Bone marrow smear. Single-cell crop. 250 by 250 pixels.
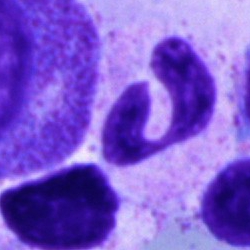
Q: What is the morphological classification of this cell?
A: It is a polymorphonuclear neutrophil.